Cell of interest centered in the field. Peripheral blood film: 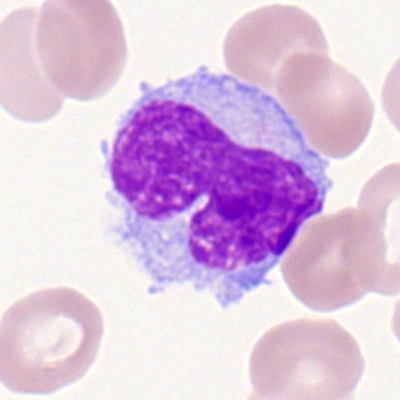 Specimen: peripheral blood smear.
Morphological class: monocyte.
Lineage: myeloid.